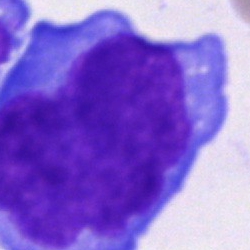

Q: What type of cell is this?
A: Blast.